Bone marrow smear · field centered on one cell.
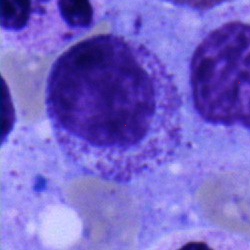

{"cell_type": "myelocyte", "lineage": "myeloid"}